Bone marrow aspirate smear:
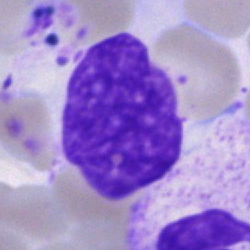 The classification is neutrophil (segmented).